Brightfield microscopy, 40× oil immersion; bone marrow aspirate smear: 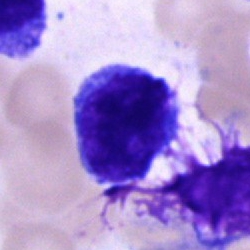 Cell type: blast cell.